Bone marrow aspirate smear:
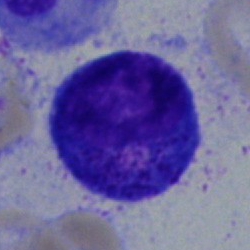 Q: Identify the cell.
A: It is a progranulocyte.